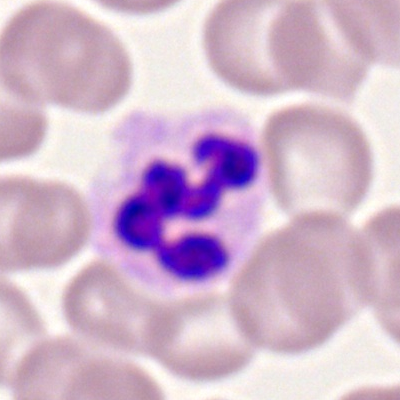 Morphology → polymorphonuclear neutrophil.